MGG-stained · bone marrow aspirate smear · cropped around one cell:
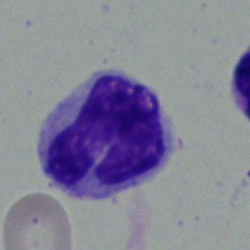 Monocyte.